Bone marrow smear. Brightfield, 40× oil-immersion objective.
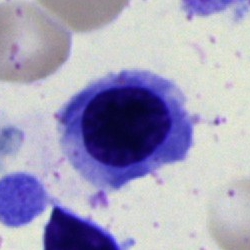

Nucleated red blood cell.